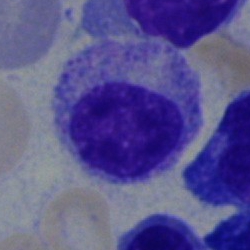

A myelocyte.